Bone marrow aspirate smear.
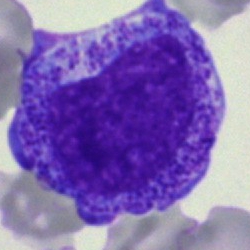

Cell type — promyelocyte.